Bone marrow smear · 250×250: 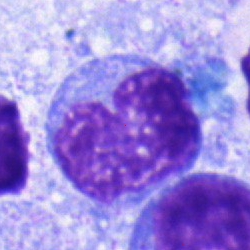
Q: Identify the cell.
A: It is a monocyte.